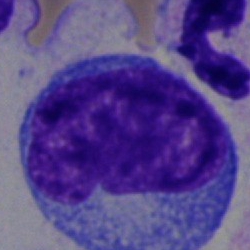
Q: What is shown here?
A: Blast cell.